250 by 250 pixels; bone marrow smear
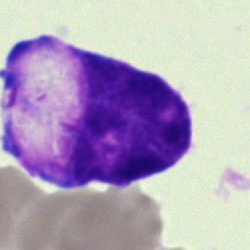{"cell_type": "blast"}